Bone marrow smear
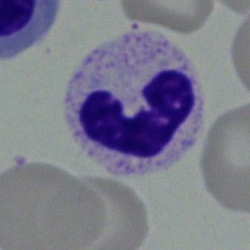Showing a segmented neutrophil.